Bone marrow aspirate smear — 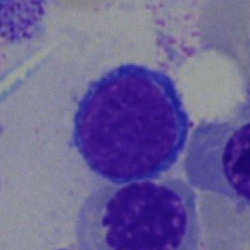Specimen: bone marrow aspirate smear.
Cell type: lymphocyte.
Lineage: lymphoid.